Cell of interest centered in the field. Bone marrow aspirate smear — 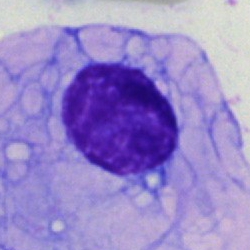
Artefact.